Single-cell crop. Bone marrow smear: 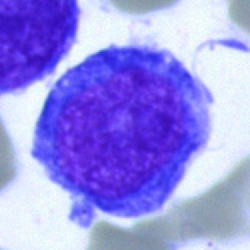

The classification is blast cell.